Brightfield microscopy, 40× oil immersion. Bone marrow smear:
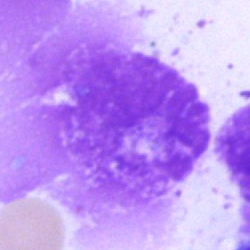Cell — artifact.